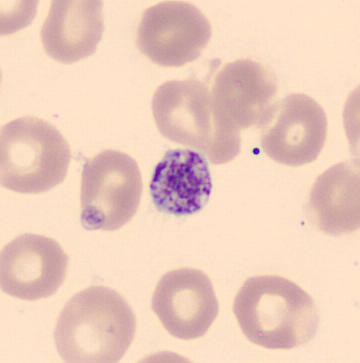Peripheral blood film; imaged on a CellaVision DM96 analyser.
The morphological class is thrombocyte.